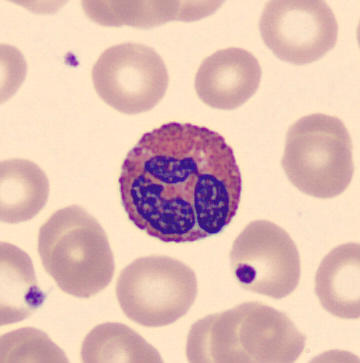 Peripheral blood smear.
{"cell_type": "eosinophilic granulocyte", "lineage": "myeloid"}